Bone marrow aspirate smear.
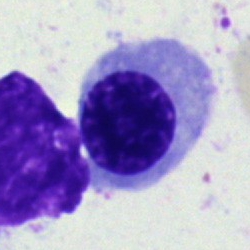

A normoblast.